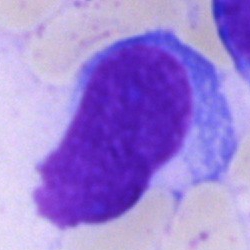
Bone marrow aspirate smear, cell at the center — blast cell.